Field centered on one cell; May-Grünwald-Giemsa/Pappenheim stain; bone marrow smear: 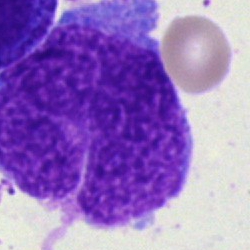
Cell at the center identified as an artifact.